Peripheral blood film:
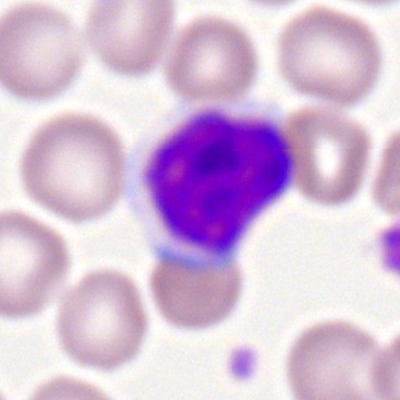 Classification: lymphocyte.